Bone marrow smear — 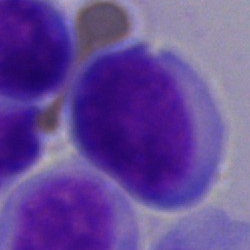The cell shown is a blast.